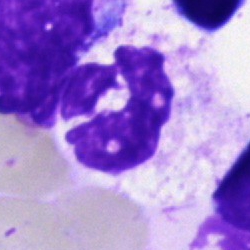Bone marrow aspirate smear, cell at the center — neutrophil (segmented).